Bone marrow smear:
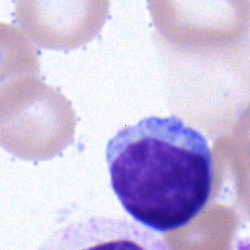

Cell: lymphocyte.